Bone marrow aspirate smear; cropped around one cell
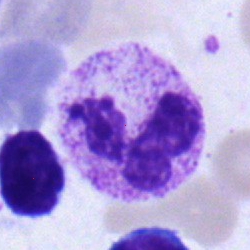{"cell_type": "neutrophil (segmented)", "lineage": "myeloid"}